Bone marrow aspirate smear: 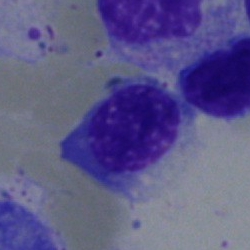

Cell: nucleated red cell.